40× objective, oil immersion. Bone marrow smear. Field centered on one cell: 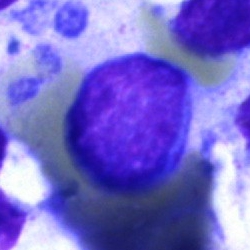The cell shown is a blast.